250×250 px · bone marrow smear · May-Grünwald-Giemsa/Pappenheim stain — 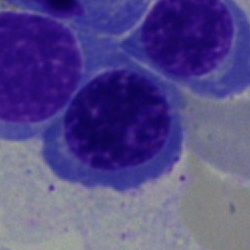Q: Which cell type is shown here?
A: Nucleated red cell.